Cell of interest centered in the field; bone marrow smear
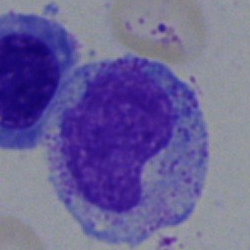Morphology → metamyelocyte.